Peripheral blood film:
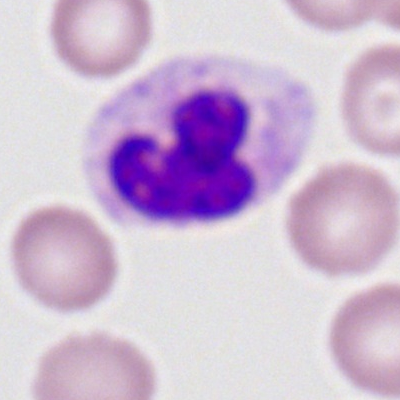 The cell type is polymorphonuclear neutrophil.